Bone marrow smear.
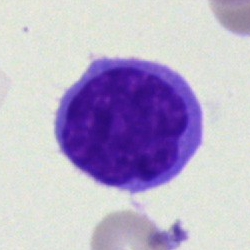The classification is blast.